Peripheral blood film
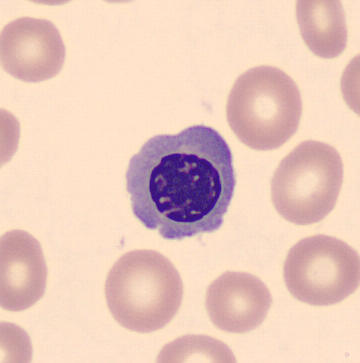
Impression → normoblast.